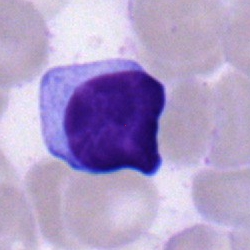
Lymphocyte.